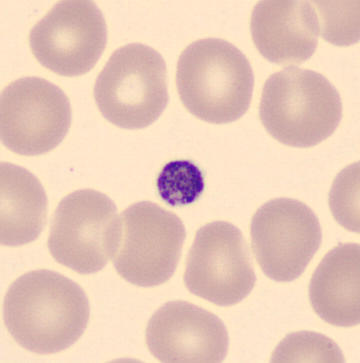
Identified as a platelet (thrombocyte).